MGG-stained · cropped around one cell · bone marrow aspirate smear.
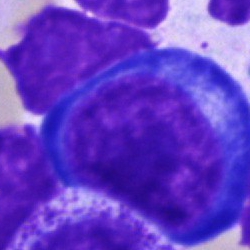

A pronormoblast.